Bone marrow aspirate smear; field centered on one cell:
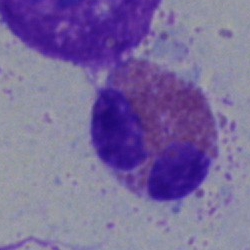 An eosinophil.